Bone marrow smear. Pappenheim-stained. 250×250 px.
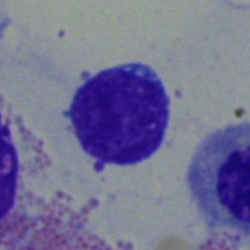

Specimen: bone marrow aspirate smear.
Cell: lymphocyte.
Lineage: lymphoid.